Single-cell crop; image size 400×400; peripheral blood film — 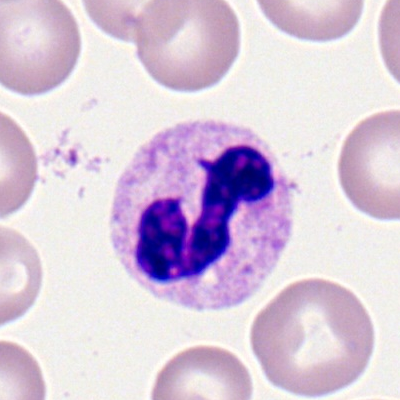A polymorphonuclear neutrophil.